Bone marrow aspirate smear. 250×250 — 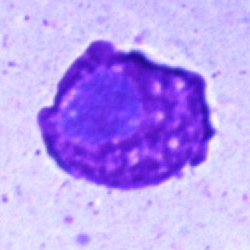 Cell at the center identified as an artifact.